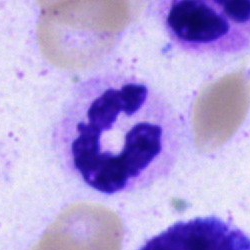
Morphology → neutrophil (segmented).